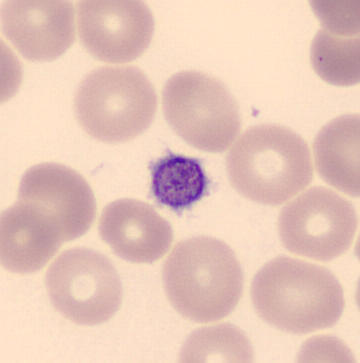

Q: What is this?
A: This is a platelet.